Bone marrow aspirate smear
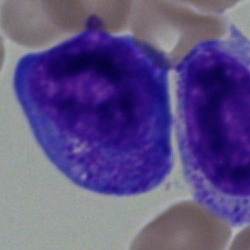
Impression — progranulocyte.